Bone marrow aspirate smear.
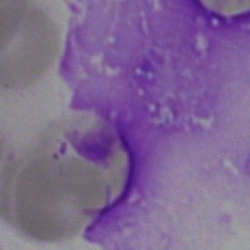

Cell: artifact.